Bone marrow smear:
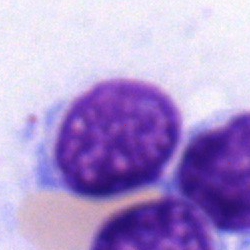 Specimen: bone marrow smear.
Cell type: lymphocyte.